Single-cell crop · 40× oil immersion · bone marrow smear
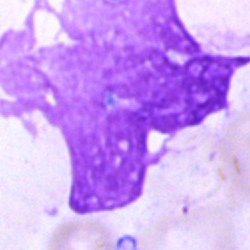

Morphological class = artefact.